Bone marrow aspirate smear; single-cell crop — 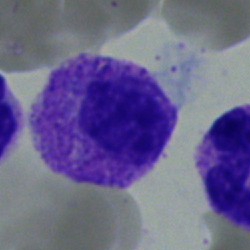 Q: What is the morphological classification of this cell?
A: It is a myelocyte.